Bone marrow smear; brightfield microscopy, 40× oil immersion.
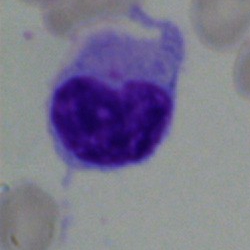

Q: Identify the cell.
A: A hairy cell.